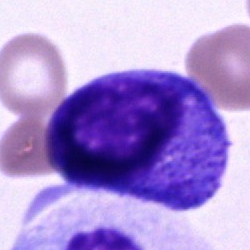

Impression → unidentifiable cell.